Bone marrow smear. Brightfield microscopy, 40× oil immersion.
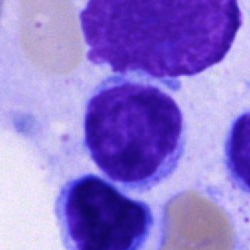 Classification: lymphocyte.